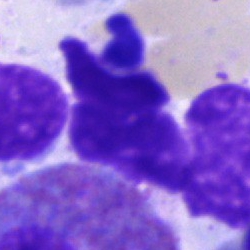

Morphological class: artefact.